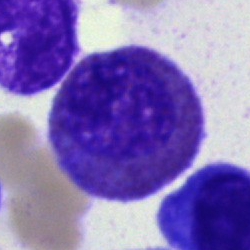Single-cell crop from a bone marrow smear: eosinophilic granulocyte.